Bone marrow aspirate smear
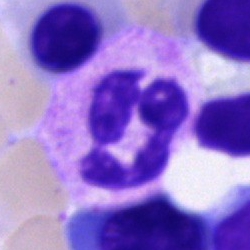Specimen: bone marrow smear.
Cell type: neutrophil (segmented).
Lineage: myeloid.